40× objective, oil immersion · bone marrow aspirate smear · cropped around one cell.
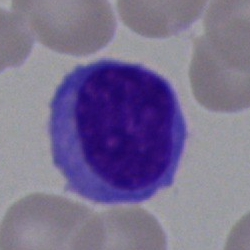
Morphology — lymphocyte.